Bone marrow aspirate smear.
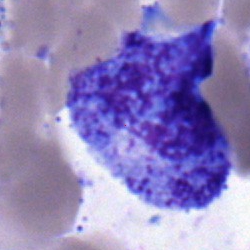 {"cell_type": "myelocyte", "lineage": "myeloid"}